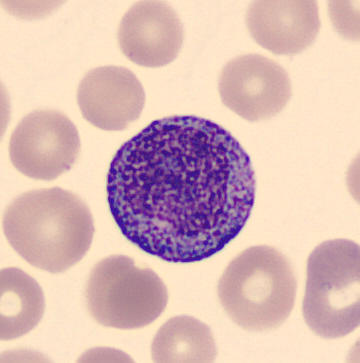Image: Peripheral blood film. Showing a progranulocyte.